Bone marrow smear: 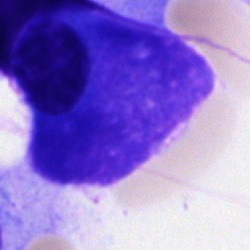
Impression → plasma cell.